Bone marrow smear.
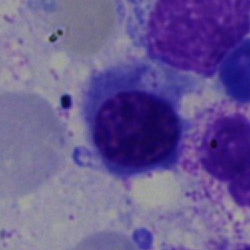

Morphology → erythroblast.